MGG-stained. Bone marrow aspirate smear
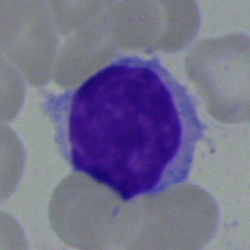A lymphocyte.